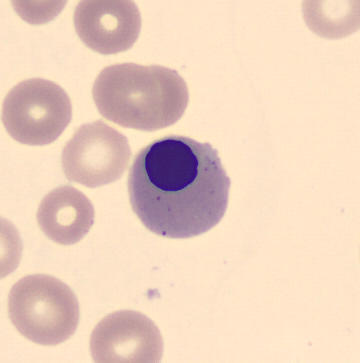 Specimen: peripheral blood film.
Classification: normoblast.